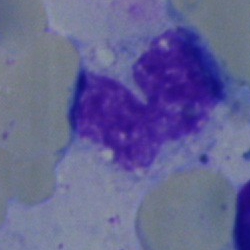
Showing a monocyte.